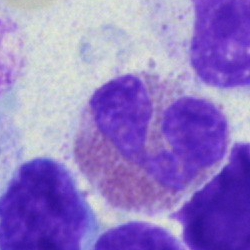 Eosinophil.